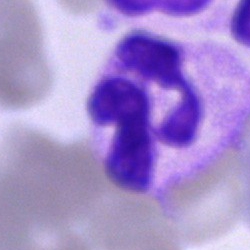
Impression — polymorphonuclear neutrophil.